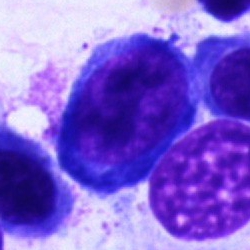 {"cell_type": "nucleated red cell"}